Peripheral blood film.
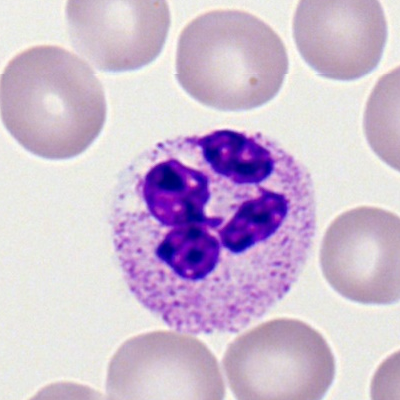The morphological class is polymorphonuclear neutrophil.